May-Grünwald-Giemsa stain. 250 by 250 pixels. Bone marrow smear: 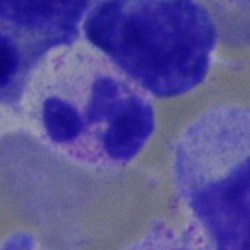
The cell shown is a neutrophil (segmented).